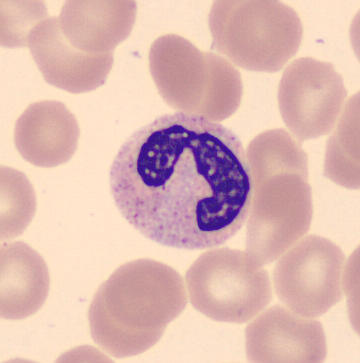

The cell type is segmented neutrophil.